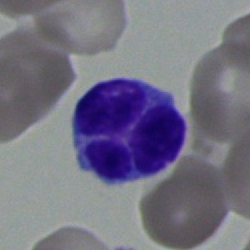

{"cell_type": "lymphocyte", "lineage": "lymphoid"}